Bone marrow smear · brightfield, 40× oil-immersion objective: 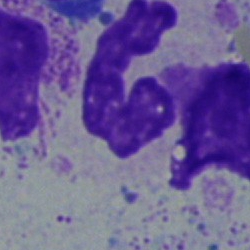
Q: What type of cell is this?
A: It is a band-form neutrophil.